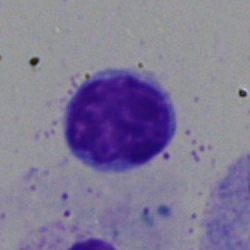
Single-cell crop from a bone marrow smear: lymphocyte.